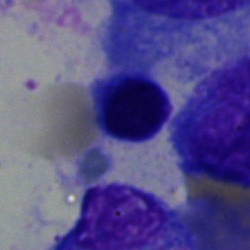Bone marrow aspirate smear, cell at the center — nucleated red cell.